Bone marrow aspirate smear — 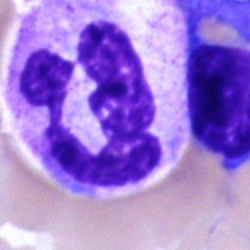{"cell_type": "polymorphonuclear neutrophil", "lineage": "myeloid"}